Peripheral blood film · Romanowsky stain:
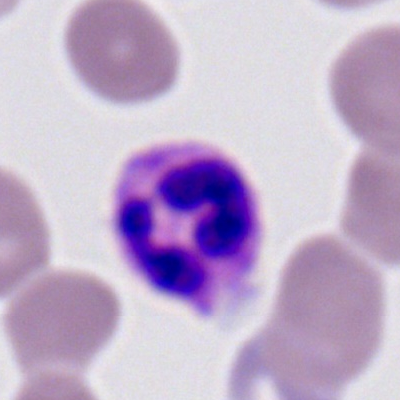Specimen: peripheral blood smear.
Morphological class: neutrophil (segmented).
Lineage: myeloid.